Cropped around one cell · 250 by 250 pixels · bone marrow aspirate smear.
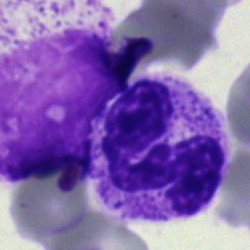Cell — neutrophil (segmented).